Bone marrow aspirate smear · brightfield microscopy, 40× oil immersion — 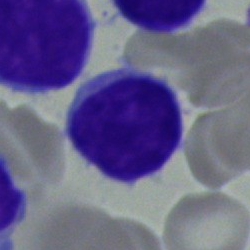 Morphology consistent with a lymphocyte.